Bone marrow smear: 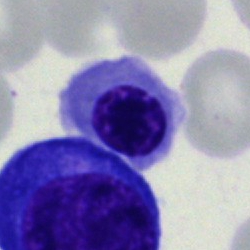

The morphological class is nucleated red cell.